Bone marrow smear — 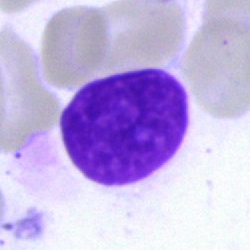

Cell at the center identified as an artifact.